Bone marrow aspirate smear · 250×250 px · 40× oil immersion:
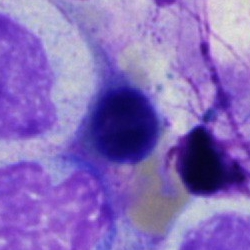 The cell type is erythroblast.